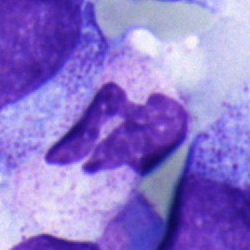
Cell type: neutrophil (segmented).